Peripheral blood film · Romanowsky-stained — 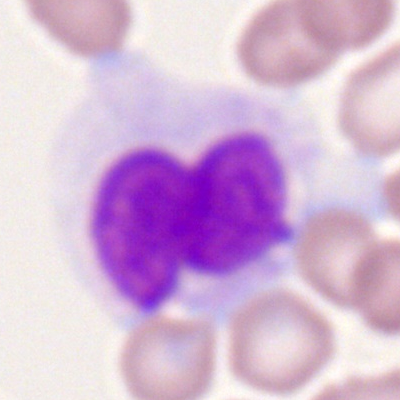 The cell shown is a monocyte.